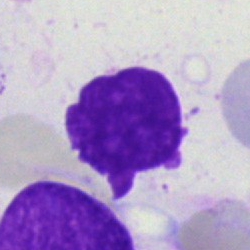The cell is artifact.